Bone marrow aspirate smear: 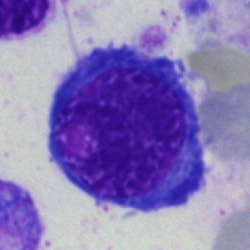 Cell at the center identified as a normoblast.